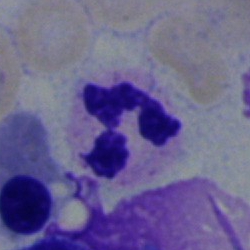
Single-cell crop from a bone marrow smear: polymorphonuclear neutrophil.